250×250; bone marrow smear:
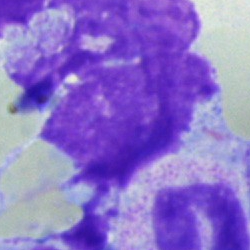

Q: What is shown here?
A: Artefact.